Bone marrow aspirate smear:
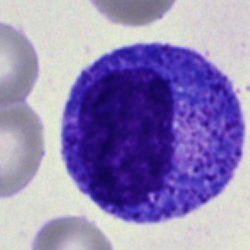
Q: What is shown here?
A: Promyelocyte.